40× oil immersion · cropped around one cell · bone marrow smear:
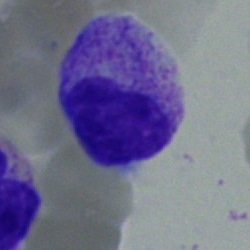
Morphological class — myelocyte.